Bone marrow smear · 40× oil immersion · 250×250 px: 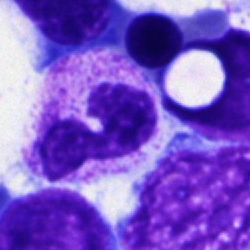 Q: What is the morphological classification of this cell?
A: A neutrophil (segmented).